May-Grünwald-Giemsa stain; bone marrow aspirate smear — 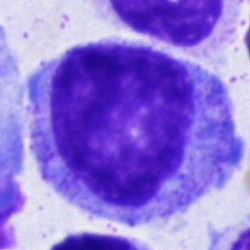
Morphology — progranulocyte.